Bone marrow aspirate smear. Single-cell crop
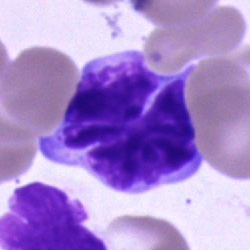

{"cell_type": "artifact"}